Bone marrow smear · image size 250×250.
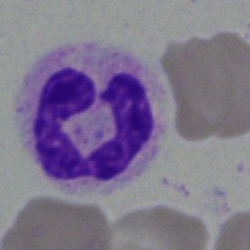 Morphology — polymorphonuclear neutrophil.